Bone marrow smear
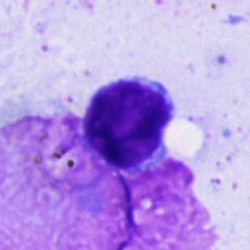
A lymphocyte.